Bone marrow smear — 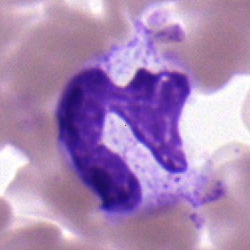 Q: What cell is this?
A: Neutrophil (band).